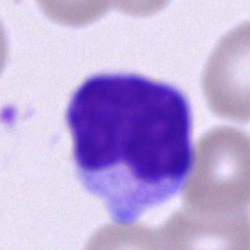 A lymphocyte.